Bone marrow smear
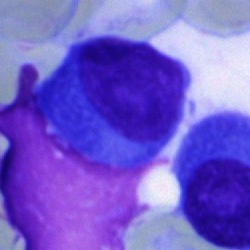

Q: What type of cell is this?
A: This is a plasma cell.